Pappenheim-stained; bone marrow smear: 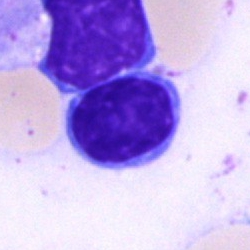
Q: What type of cell is this?
A: This is a lymphocyte.